Bone marrow aspirate smear.
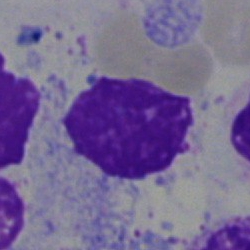

The cell shown is an artifact.